Bone marrow smear — 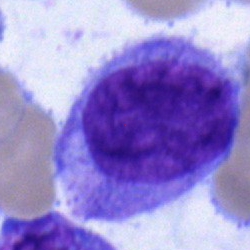

This is a blast.